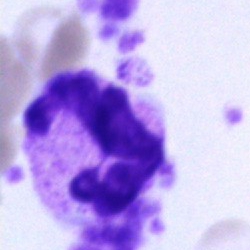 Bone marrow aspirate smear, cell at the center — segmented neutrophil.